Bone marrow aspirate smear.
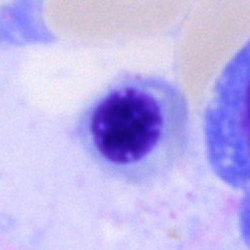Impression → normoblast.